Bone marrow smear.
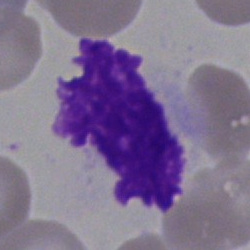 Cell at the center identified as an artifact.